Brightfield microscopy, 40× oil immersion · cell of interest centered in the field · bone marrow smear:
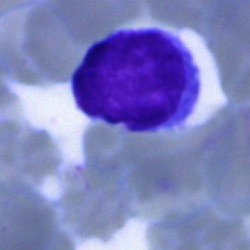Specimen: bone marrow aspirate smear.
Morphological class: lymphocyte.
Lineage: lymphoid.